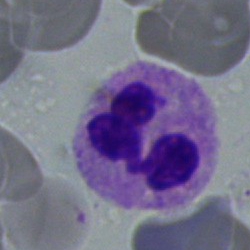Q: Which cell type is shown here?
A: A polymorphonuclear neutrophil.